Bone marrow aspirate smear; 250 by 250 pixels; cropped around one cell.
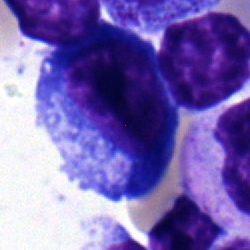 Showing a plasmacyte.